Bone marrow smear; 40× objective, oil immersion:
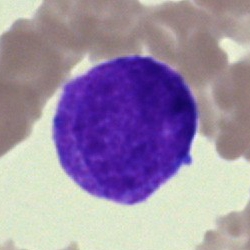

Cell: blast cell.